Bone marrow aspirate smear · field centered on one cell · May-Grünwald-Giemsa/Pappenheim stain — 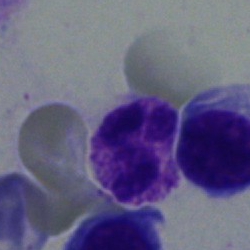 Classification = polymorphonuclear neutrophil.